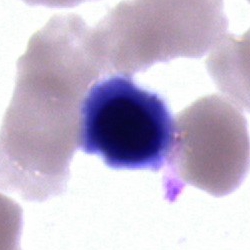Classification: normoblast.